Bone marrow aspirate smear: 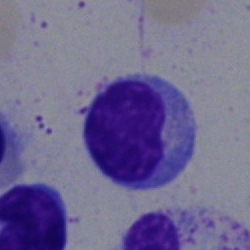
Q: What cell is this?
A: A lymphocyte.